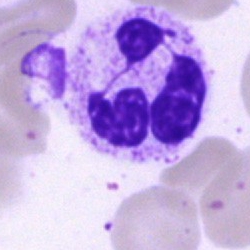
Q: Identify the cell.
A: A polymorphonuclear neutrophil.